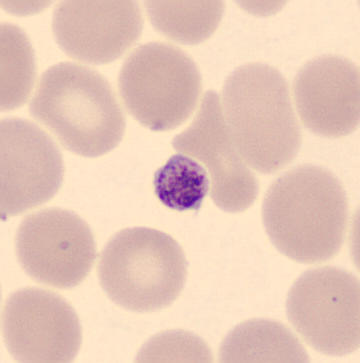Impression → platelet (thrombocyte).

Peripheral blood smear.